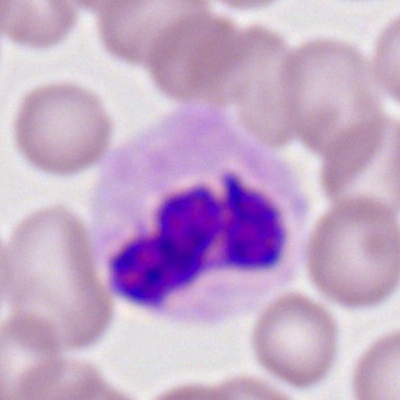The cell type is neutrophil (segmented).